Cell of interest centered in the field; bone marrow smear
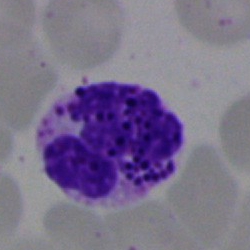 {"cell_type": "basophil", "lineage": "myeloid"}